Bone marrow aspirate smear — 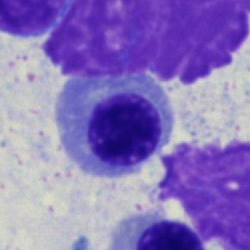A nucleated red blood cell.